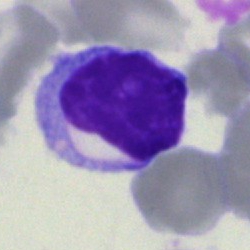
Specimen: bone marrow smear.
Morphological class: lymphocyte.
Lineage: lymphoid.